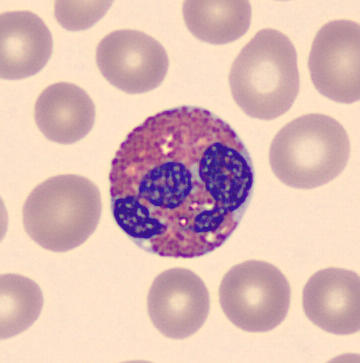 Cell = eosinophilic granulocyte.